Bone marrow smear — 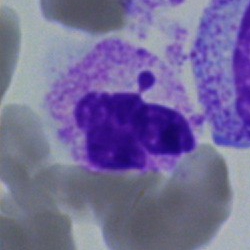Impression — polymorphonuclear neutrophil.